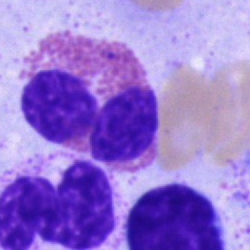
Showing an eosinophil.